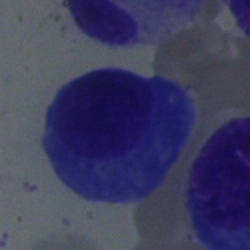

Q: What type of cell is this?
A: This is a plasma cell.